Romanowsky stain. M8 digital microscope (Precipoint), 100× oil immersion. Peripheral blood smear — 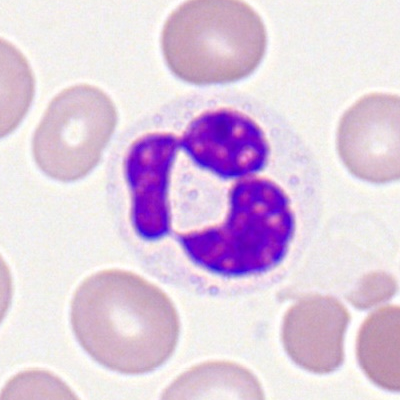
Morphology — neutrophil (segmented).